Brightfield, 40× oil-immersion objective · bone marrow aspirate smear.
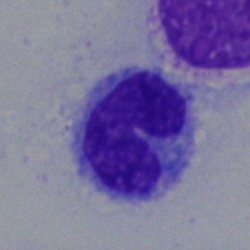

The classification is monocyte.